MGG-stained; cropped around one cell; bone marrow aspirate smear: 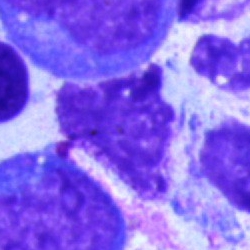

Q: What is shown here?
A: An artifact.